Image size 250×250. Brightfield microscopy, 40× oil immersion. Bone marrow smear: 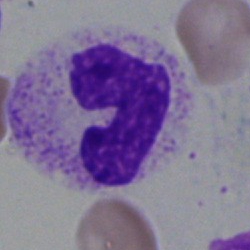Specimen: bone marrow aspirate smear.
Cell type: band-form neutrophil.